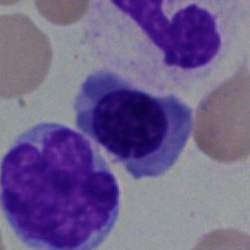Impression — normoblast.